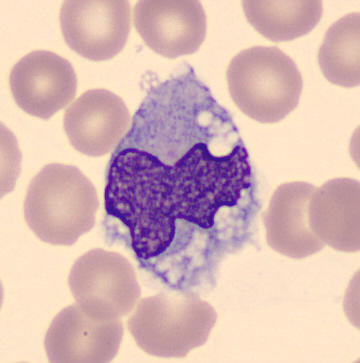
Acquisition: May Grünwald-Giemsa stain. Peripheral blood film. This is a monocyte.